Romanowsky-type stain · M8 digital microscope (Precipoint), 100× oil immersion · peripheral blood smear
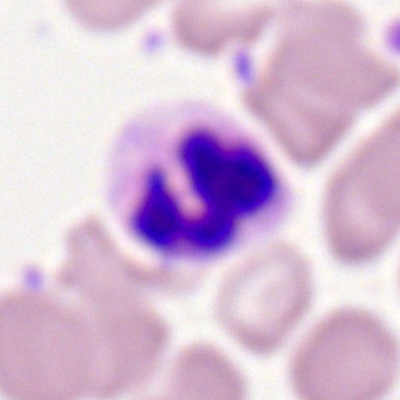

Morphology — neutrophil (segmented).